Image size 250×250; bone marrow aspirate smear.
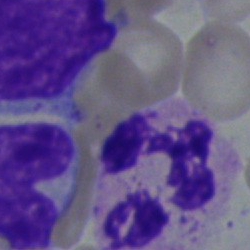
Showing a segmented neutrophil.